Bone marrow smear; brightfield microscopy, 40× oil immersion; field centered on one cell.
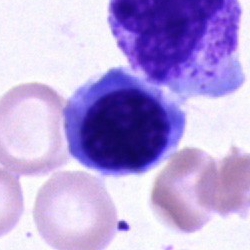 Impression — nucleated red cell.